Brightfield microscopy, 40× oil immersion; bone marrow aspirate smear; 250 by 250 pixels: 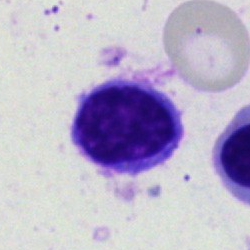

{"cell_type": "lymphocyte", "lineage": "lymphoid"}